Bone marrow aspirate smear: 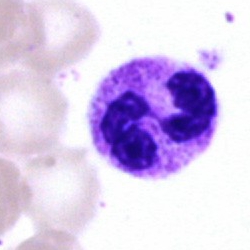

Q: What is shown here?
A: This is a segmented neutrophil.